250×250. Bone marrow smear:
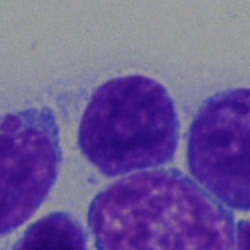 A lymphocyte.